250 by 250 pixels · bone marrow aspirate smear:
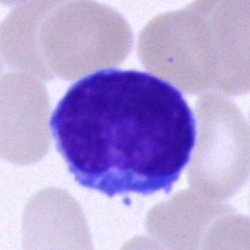

Showing a lymphocyte.